Brightfield microscopy, 40× oil immersion; bone marrow smear.
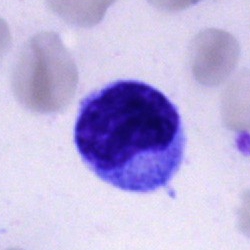
Specimen: bone marrow smear.
Cell: lymphocyte.
Lineage: lymphoid.